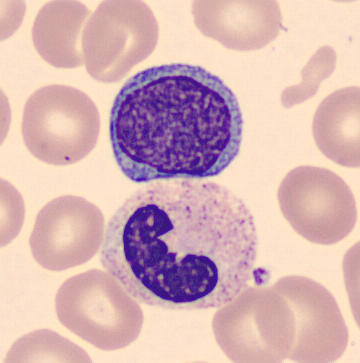Classification — neutrophil (band). Peripheral blood smear. 360×363 px. MGG-stained.